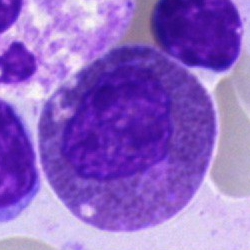
Morphological class — eosinophil.